Bone marrow aspirate smear. 250 by 250 pixels
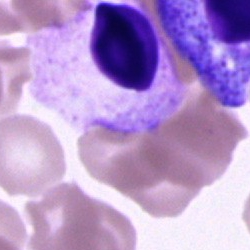
Cell — artefact.